Bone marrow smear:
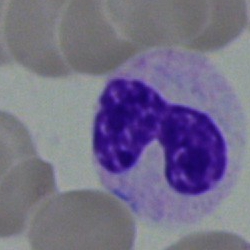

Q: What is shown here?
A: Band neutrophil.